Pappenheim-stained; bone marrow smear; 40× oil immersion — 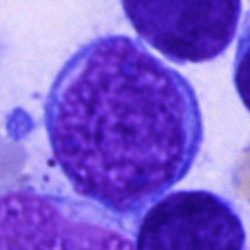
Blast.